Bone marrow aspirate smear; 250 by 250 pixels; cell of interest centered in the field.
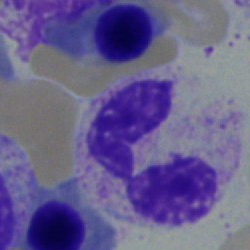Specimen: bone marrow aspirate smear.
Classification: neutrophil (segmented).
Lineage: myeloid.